Bone marrow smear.
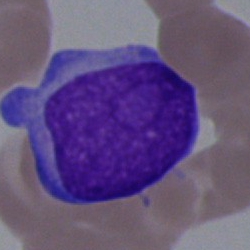
The cell type is blast.